Bone marrow smear:
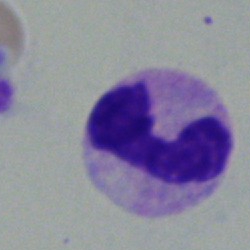Morphology consistent with a band neutrophil.